Bone marrow smear
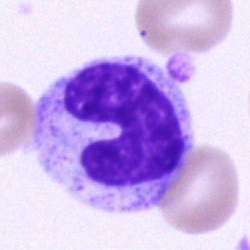
This is a band neutrophil.